Bone marrow smear
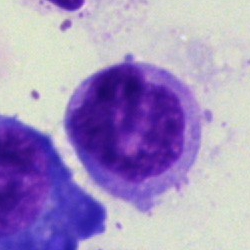

{"cell_type": "lymphocyte", "lineage": "lymphoid"}